250×250; bone marrow smear — 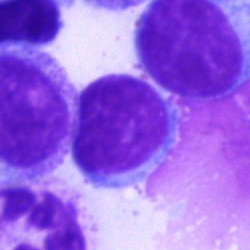{"cell_type": "lymphocyte"}